Peripheral blood smear; M8 digital microscope (Precipoint), 100× oil immersion; field centered on one cell
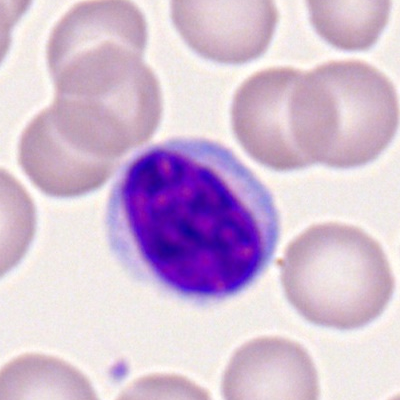This is a lymphocyte.